Bone marrow aspirate smear: 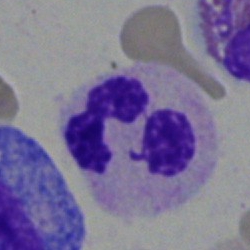 Q: Which cell type is shown here?
A: A neutrophil (segmented).